Bone marrow smear — 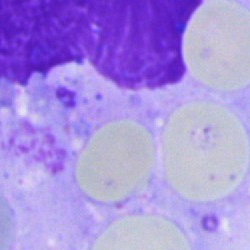
Morphology → artifact.